Bone marrow aspirate smear
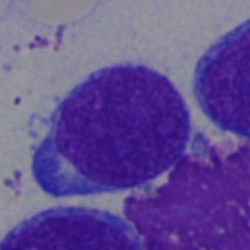
Classification — promyelocyte.